Peripheral blood film; single-cell crop — 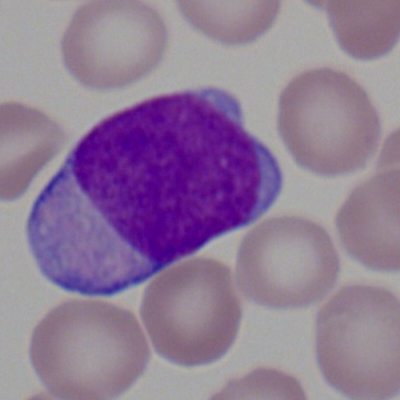

Morphological class: myeloblast.